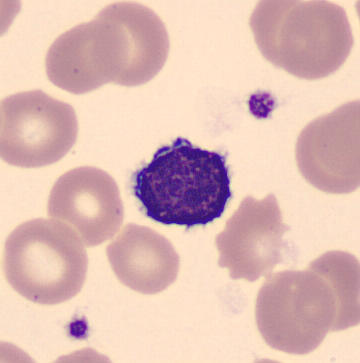
May Grünwald-Giemsa stain. Peripheral blood film.
{"cell_type": "lymphocyte", "lineage": "lymphoid"}